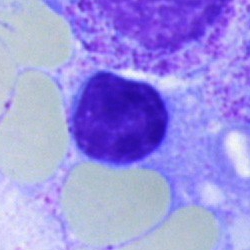Morphology → plasma cell.